Bone marrow aspirate smear: 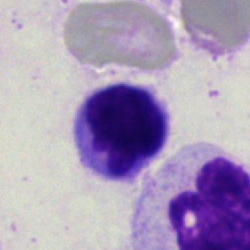The classification is lymphocyte.